Bone marrow smear. Cropped around one cell:
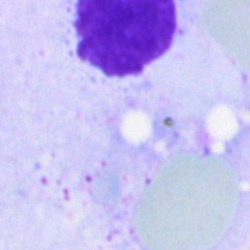

Specimen: bone marrow aspirate smear.
Classification: artifact.